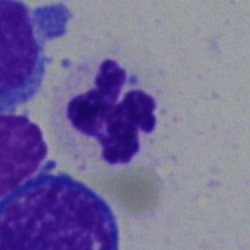The cell type is neutrophil (segmented).